Bone marrow aspirate smear:
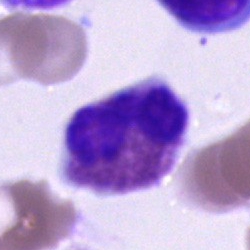

The cell is eosinophilic granulocyte.